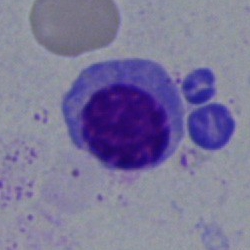
This is an erythroblast.